Bone marrow aspirate smear
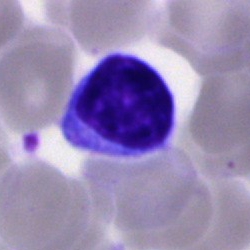

Q: What cell is this?
A: Lymphocyte.